Cropped around one cell. Bone marrow smear: 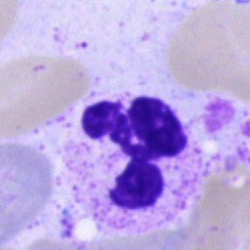 Morphology consistent with a polymorphonuclear neutrophil.